Bone marrow smear.
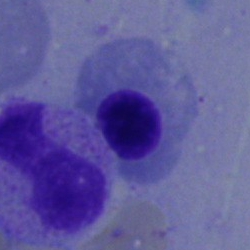
Specimen: bone marrow smear.
Morphological class: normoblast.
Lineage: erythroid.